Bone marrow smear.
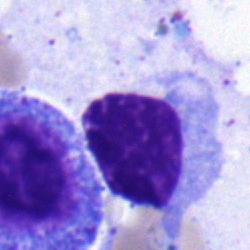 Morphology consistent with a lymphocyte.